Bone marrow smear: 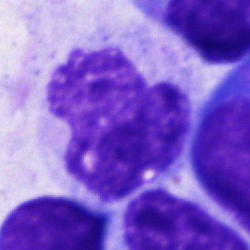 Specimen: bone marrow smear.
Classification: unidentifiable cell.